Bone marrow smear: 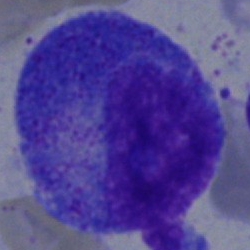

Morphology → promyelocyte.